Bone marrow aspirate smear — 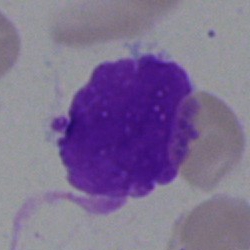

{"cell_type": "artefact"}